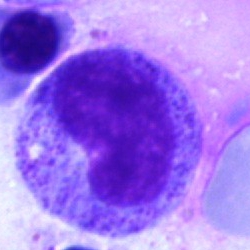

{"cell_type": "metamyelocyte", "lineage": "myeloid"}